Bone marrow smear. 250×250.
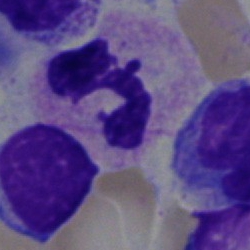

Showing a neutrophil (segmented).